Bone marrow smear.
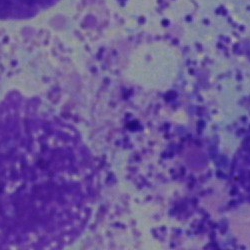{"cell_type": "other cell type"}